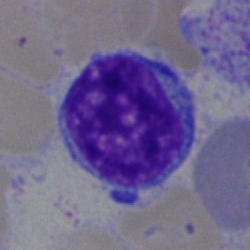

Classification = lymphocyte.